Bone marrow aspirate smear
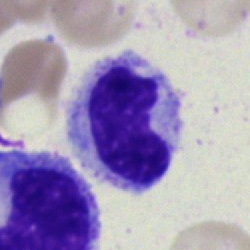
Q: What is shown here?
A: It is a band-form neutrophil.